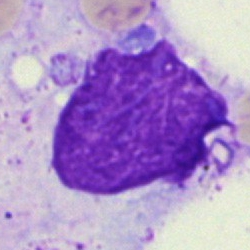
Impression → artifact.